Peripheral blood film — 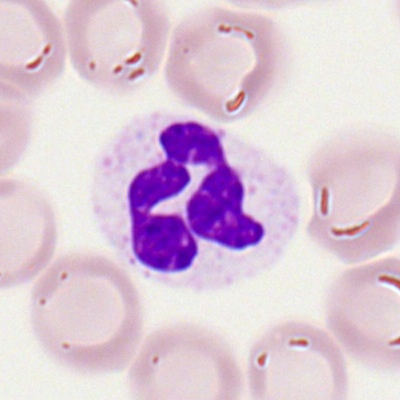
Cell at the center identified as a neutrophil (segmented).